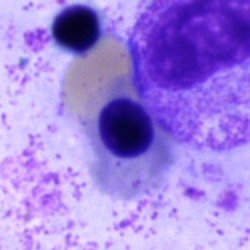

Cell — nucleated red cell.